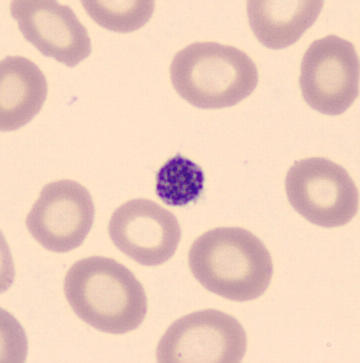 Impression → thrombocyte.